Bone marrow aspirate smear:
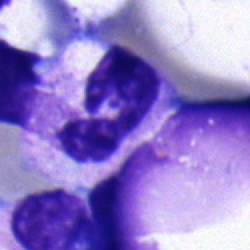Morphology consistent with a polymorphonuclear neutrophil.